Bone marrow smear · 40× oil immersion — 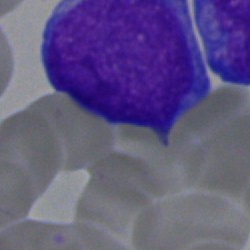

Cell type = blast.